250×250. Bone marrow aspirate smear.
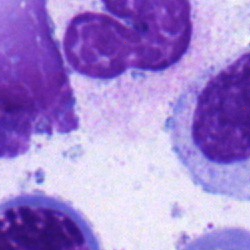This is a neutrophil (band).